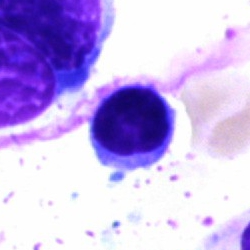
Specimen: bone marrow aspirate smear.
Cell: lymphocyte.
Lineage: lymphoid.